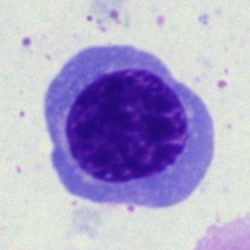
{"cell_type": "nucleated red blood cell", "lineage": "erythroid"}